Bone marrow aspirate smear · cropped around one cell — 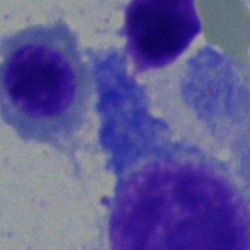

The morphological class is plasmacyte.